Peripheral blood smear · field centered on one cell
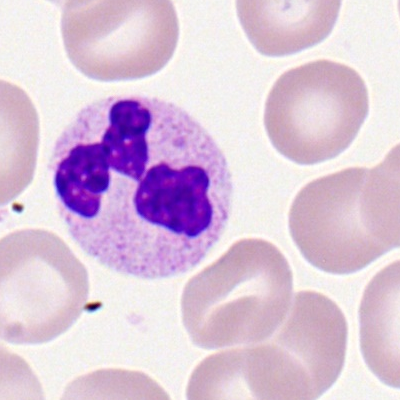
Polymorphonuclear neutrophil.